Bone marrow aspirate smear.
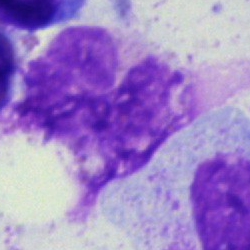 Morphological class = artefact.